Bone marrow aspirate smear:
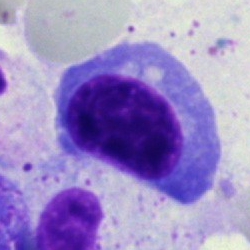
The cell is nucleated red blood cell.